May-Grünwald-Giemsa stain; bone marrow aspirate smear; 250×250: 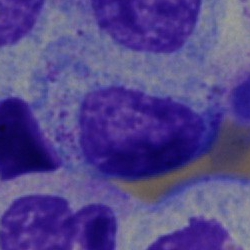

Specimen: bone marrow aspirate smear.
Morphological class: myelocyte.
Lineage: myeloid.